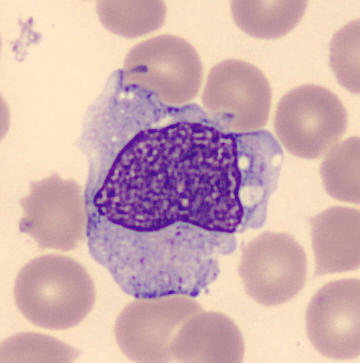
A monocyte. Image: Peripheral blood smear.